Peripheral blood smear:
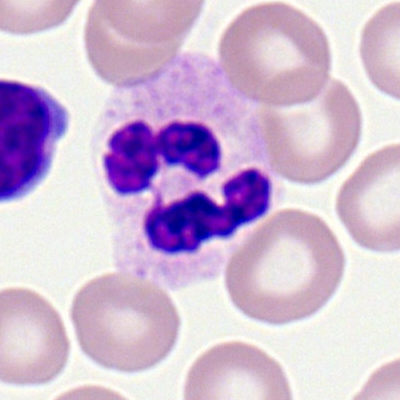
The cell shown is a segmented neutrophil.